Bone marrow smear.
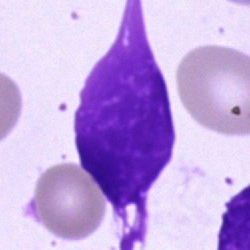 This is an artifact.